May-Grünwald-Giemsa/Pappenheim stain; 40× oil immersion; bone marrow aspirate smear: 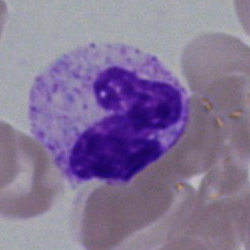
Q: Identify the cell.
A: A polymorphonuclear neutrophil.